M8 digital microscope (Precipoint), 100× oil immersion. Peripheral blood smear: 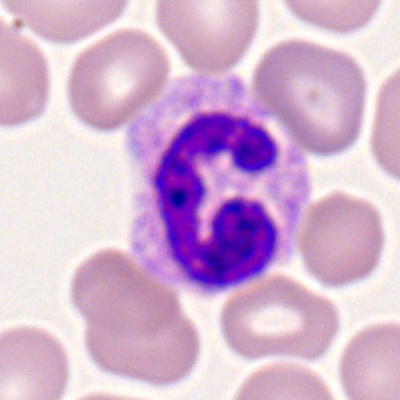

Cell — neutrophil (segmented).